Bone marrow smear — 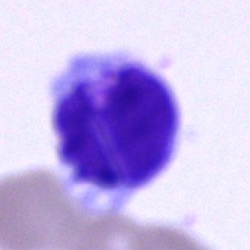 Specimen: bone marrow aspirate smear.
Cell: unidentifiable cell.